Bone marrow aspirate smear
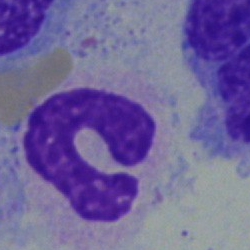Showing a stab cell.